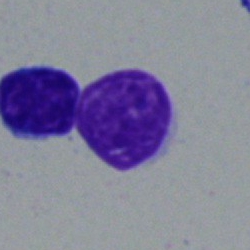
The classification is lymphocyte.